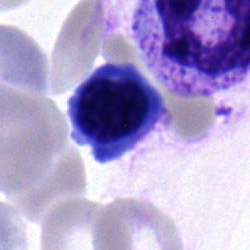Cell at the center identified as a normoblast.